Bone marrow smear. 40× oil immersion
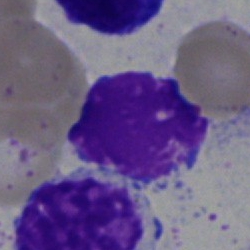

Q: What is shown here?
A: An artifact.